Peripheral blood smear. 400×400 px: 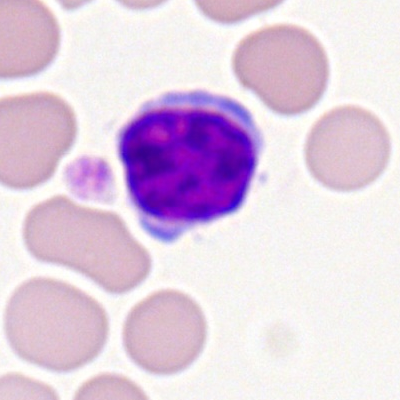

Morphological class: typical lymphocyte.